Bone marrow aspirate smear; image size 250×250:
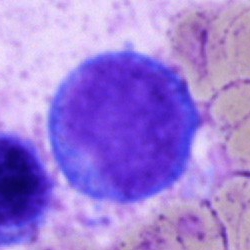Blast.